Bone marrow smear.
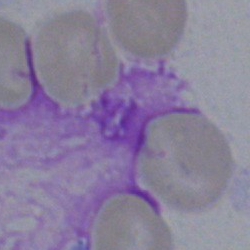

Cell = artifact.